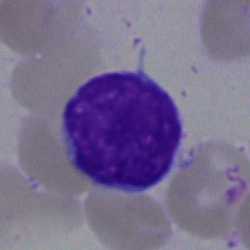Lymphocyte.